Brightfield microscopy, 40× oil immersion · May-Grünwald-Giemsa stain · bone marrow aspirate smear: 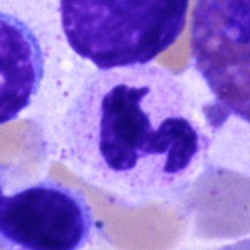
Cell type: polymorphonuclear neutrophil.